250×250 px · May-Grünwald-Giemsa/Pappenheim stain · bone marrow aspirate smear
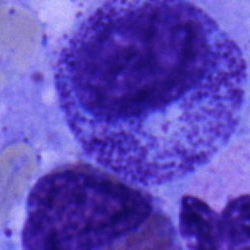 Q: Which cell type is shown here?
A: Promyelocyte.